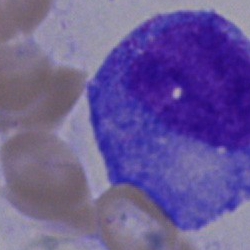 Q: What is the morphological classification of this cell?
A: A plasma cell.